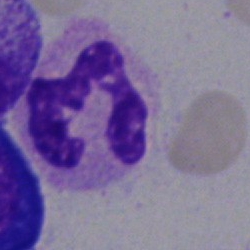

Morphology consistent with a polymorphonuclear neutrophil.